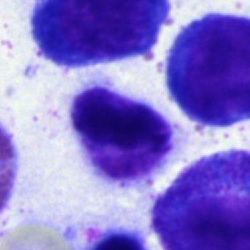

Showing a polymorphonuclear neutrophil.